250×250 px · MGG-stained · bone marrow smear — 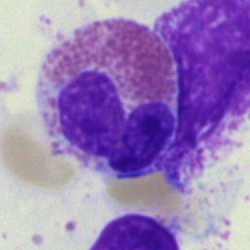

Morphology consistent with an eosinophil.